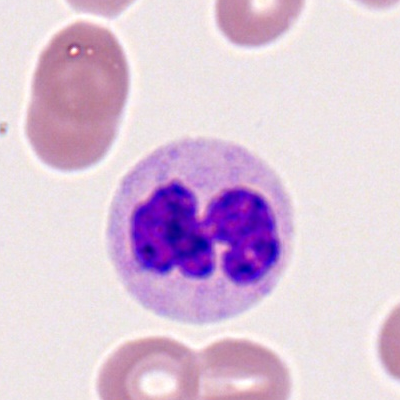
Q: What cell is this?
A: Neutrophil (segmented).